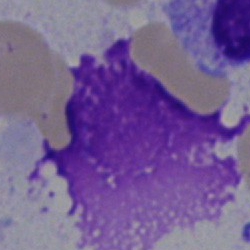Impression — artifact.